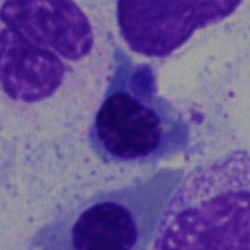
Classification = nucleated red cell.